Bone marrow smear: 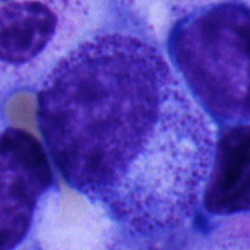
The cell shown is a progranulocyte.